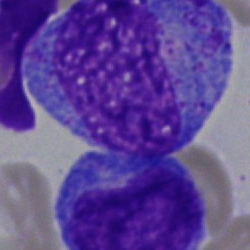

Single-cell crop from a bone marrow smear: progranulocyte.